Bone marrow smear.
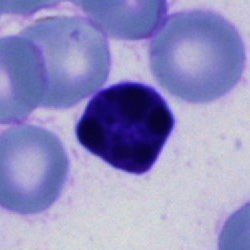 Specimen: bone marrow aspirate smear.
Classification: artifact.